May-Grünwald-Giemsa stain; bone marrow aspirate smear; 250 by 250 pixels — 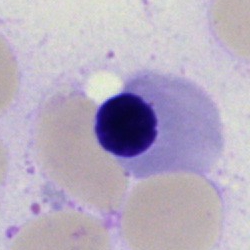

Q: What type of cell is this?
A: Nucleated red blood cell.